Peripheral blood smear:
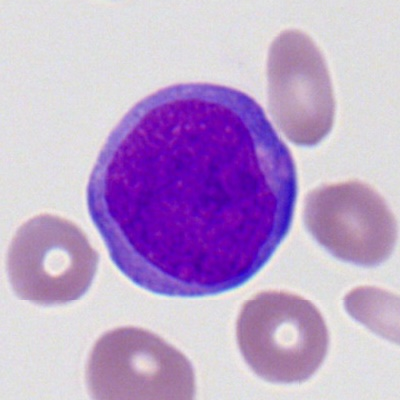

Morphology → myeloid blast.